Bone marrow smear
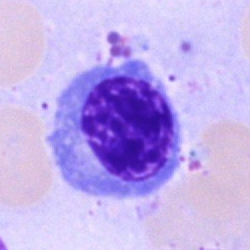

Classification = normoblast.